Bone marrow smear: 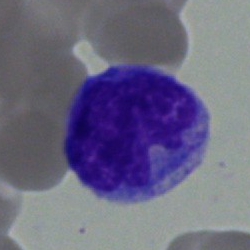 Q: What cell is this?
A: A monocyte.